Cell of interest centered in the field; 250 by 250 pixels; bone marrow smear
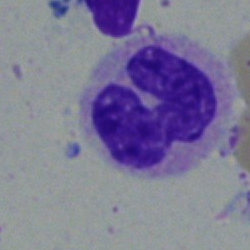
The morphological class is neutrophil (segmented).